Bone marrow aspirate smear:
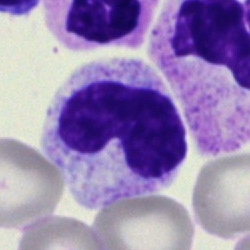Band neutrophil.